Bone marrow aspirate smear; cropped around one cell — 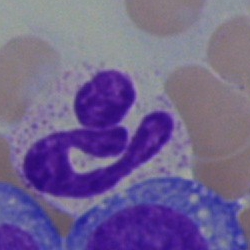
Q: What type of cell is this?
A: It is a segmented neutrophil.